May-Grünwald-Giemsa stain · bone marrow aspirate smear.
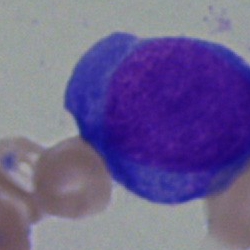 Specimen: bone marrow smear.
Cell: proerythroblast.
Lineage: erythroid.